Bone marrow smear
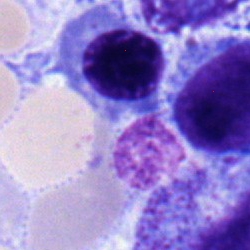

Specimen: bone marrow smear.
Cell type: nucleated red cell.